Bone marrow aspirate smear; 250×250 px; field centered on one cell:
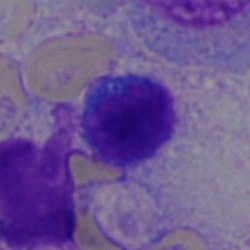

This is a lymphocyte.